Bone marrow smear · brightfield, 40× oil-immersion objective · image size 250×250
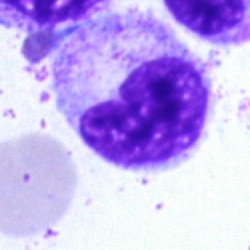 Classification — metamyelocyte.